Bone marrow aspirate smear.
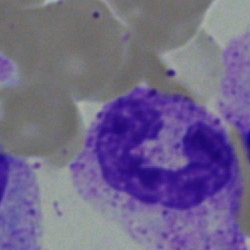

Impression → neutrophil (band).